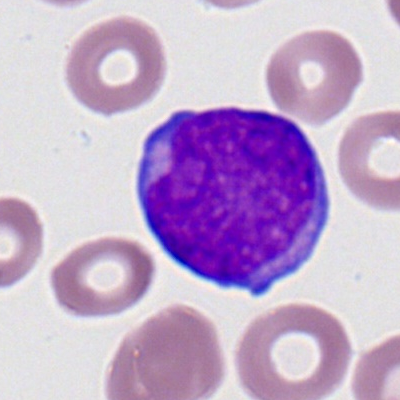
A myeloblast.